Bone marrow aspirate smear.
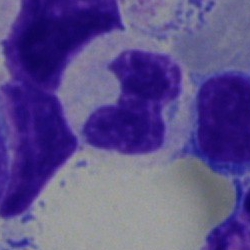

Specimen: bone marrow smear.
Cell type: polymorphonuclear neutrophil.